Bone marrow aspirate smear:
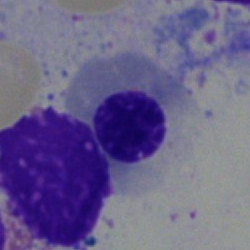Cell: erythroblast.